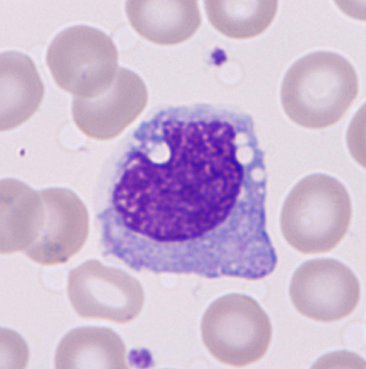
Single-cell crop from a peripheral blood smear: monocyte.